Bone marrow aspirate smear: 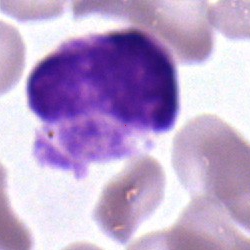 Morphological class = segmented neutrophil.